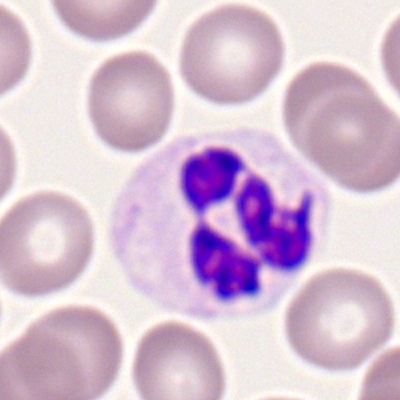

Q: Identify the cell.
A: A neutrophil (segmented).